Bone marrow smear:
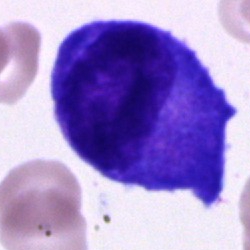Q: What type of cell is this?
A: It is a blast.